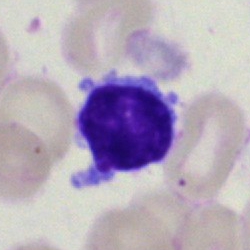 Showing a lymphocyte.